Cell of interest centered in the field; bone marrow aspirate smear — 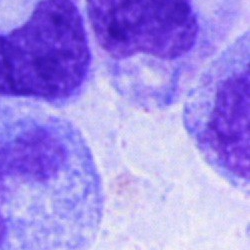 Cell type: artifact.